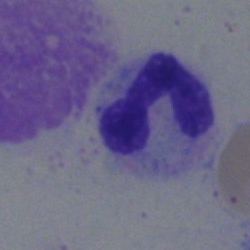

Q: Identify the cell.
A: This is a segmented neutrophil.